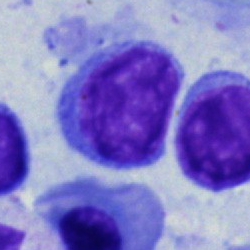

The morphological class is lymphocyte.